Pappenheim-stained; bone marrow aspirate smear; 40× objective, oil immersion: 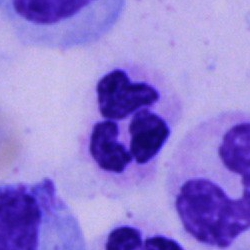Specimen: bone marrow smear.
Cell type: polymorphonuclear neutrophil.
Lineage: myeloid.